Bone marrow aspirate smear
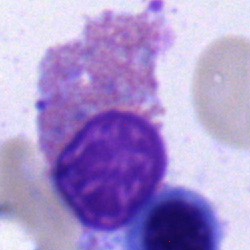
Classification = eosinophilic granulocyte.